Bone marrow smear · May-Grünwald-Giemsa stain:
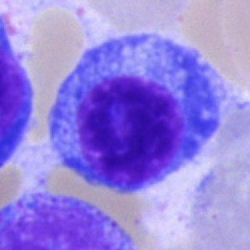Morphology → plasmacyte.